Bone marrow aspirate smear: 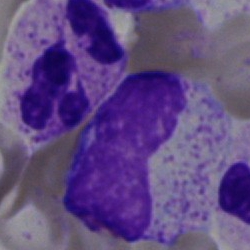

Band-form neutrophil.